Bone marrow smear: 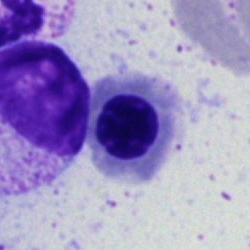
Specimen: bone marrow aspirate smear.
Cell type: normoblast.
Lineage: erythroid.